40× objective, oil immersion · Pappenheim-stained · bone marrow aspirate smear
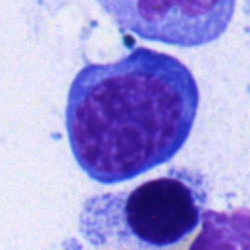
Specimen: bone marrow aspirate smear.
Cell: erythroblast.